Bone marrow aspirate smear.
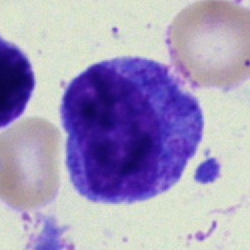Impression — promyelocyte.